Bone marrow aspirate smear; cropped around one cell:
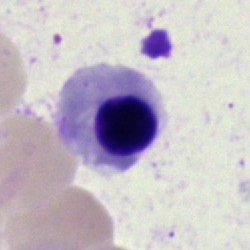 Cell type = nucleated red blood cell.